Bone marrow smear — 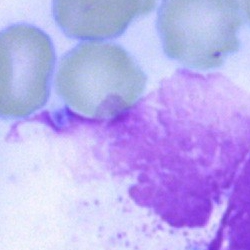
Artifact.